Bone marrow aspirate smear: 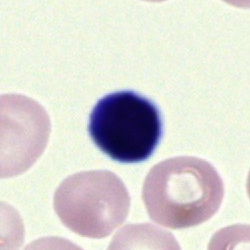
Morphological class: artifact.